Bone marrow smear
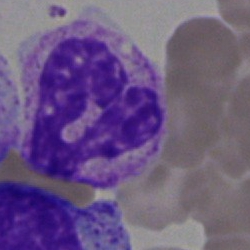
Impression → segmented neutrophil.